Bone marrow smear; 250×250 px — 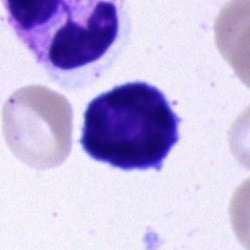Cell — lymphocyte.